Peripheral blood film.
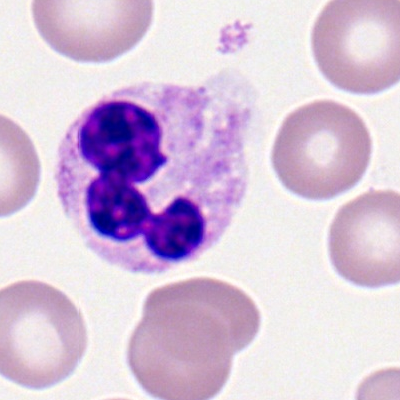The cell shown is a polymorphonuclear neutrophil.